Bone marrow smear. Field centered on one cell. Brightfield, 40× oil-immersion objective — 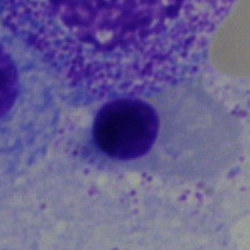

Specimen: bone marrow smear.
Cell: nucleated red cell.
Lineage: erythroid.